Peripheral blood smear; single-cell crop:
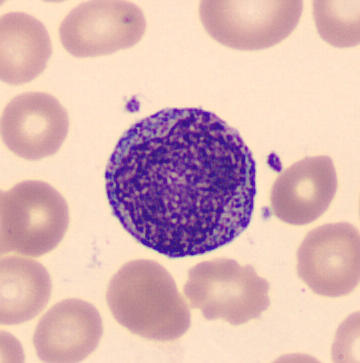
Classification — promyelocyte.